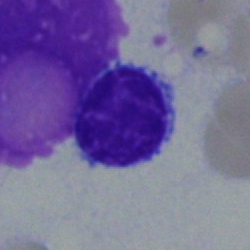
Impression → lymphocyte.